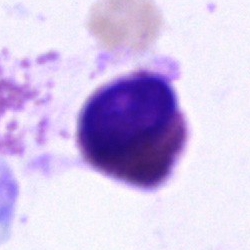

Cell at the center identified as an eosinophilic granulocyte.